Bone marrow aspirate smear · Pappenheim-stained:
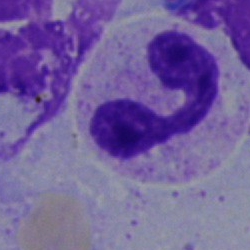Q: What is the morphological classification of this cell?
A: A neutrophil (segmented).